250×250 px. Bone marrow aspirate smear
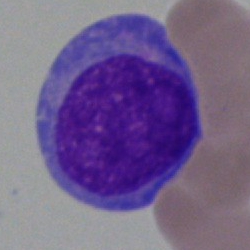Showing a blast cell.